Bone marrow aspirate smear
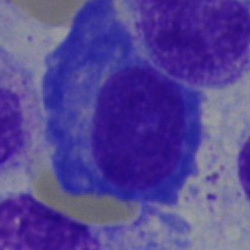Impression → plasmacyte.